Brightfield microscopy, 40× oil immersion; bone marrow aspirate smear — 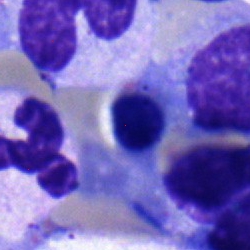This is a normoblast.